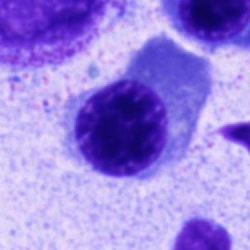
Cell type: nucleated red blood cell.